Bone marrow smear — 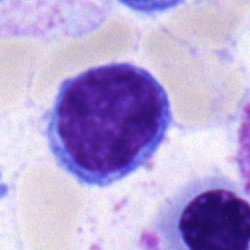
Morphology consistent with a lymphocyte.